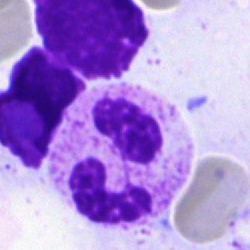

Morphological class — segmented neutrophil.